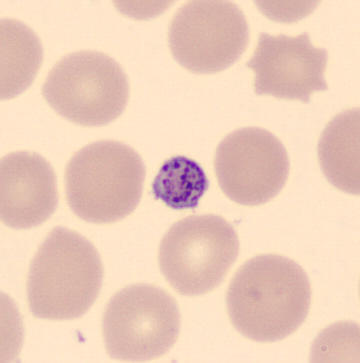 Q: What is shown here?
A: It is a thrombocyte. Image: Peripheral blood film. CellaVision DM96 digital cell image. 360×363.